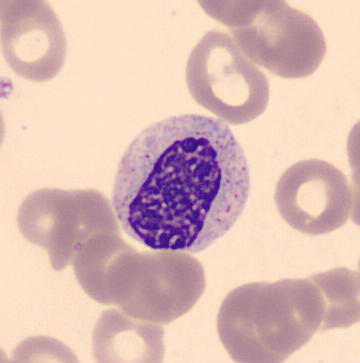

Preparation: CellaVision DM96; peripheral blood smear.

Identified as a myelocyte.